Bone marrow smear — 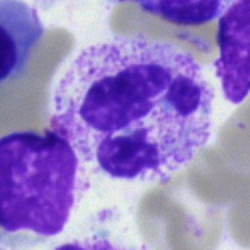

Morphological class = neutrophil (segmented).